Bone marrow smear.
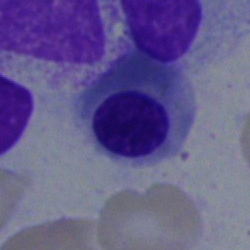 Q: What cell is this?
A: A nucleated red cell.